Bone marrow smear:
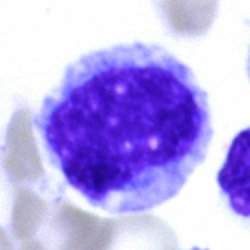

Specimen: bone marrow smear.
Cell type: progranulocyte.